Peripheral blood film.
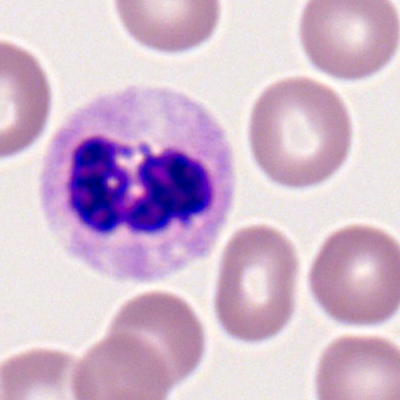

The cell shown is a polymorphonuclear neutrophil.